Bone marrow aspirate smear
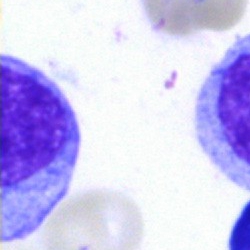Morphological class = artefact.